400 by 400 pixels; peripheral blood smear: 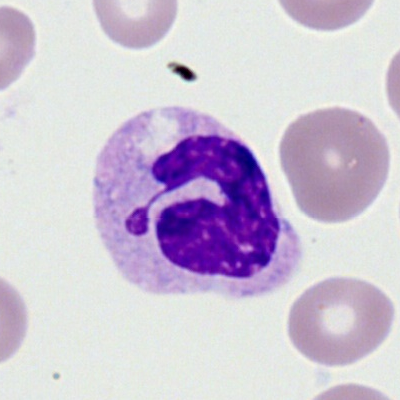Cell at the center identified as a neutrophil (segmented).